Bone marrow aspirate smear — 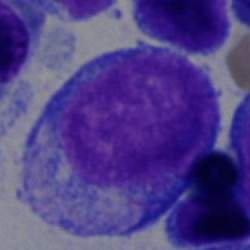A blast cell.